Peripheral blood film:
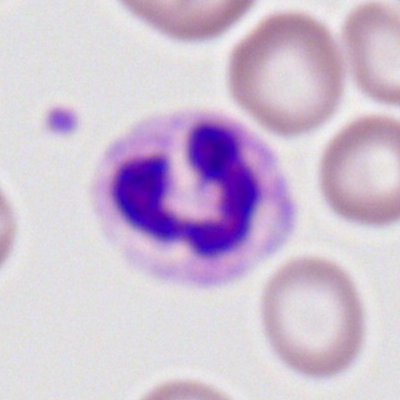
Q: What type of cell is this?
A: This is a segmented neutrophil.